40× objective, oil immersion; bone marrow aspirate smear.
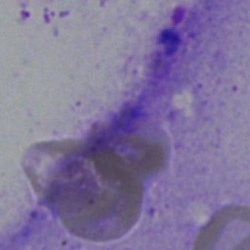Specimen: bone marrow smear.
Classification: artifact.